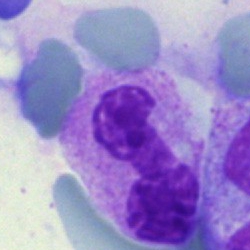Morphology consistent with a segmented neutrophil.